Bone marrow smear: 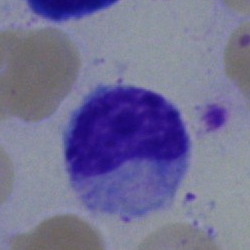This is a metamyelocyte.